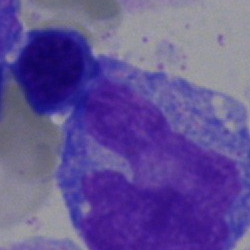{"cell_type": "artifact"}